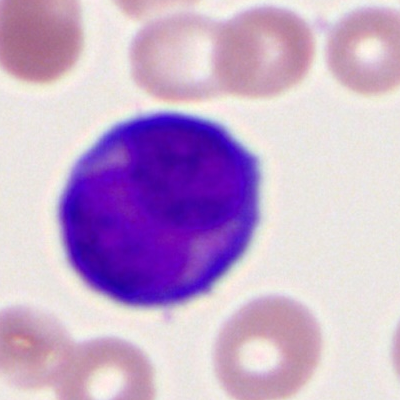

Morphological class: promyelocyte (bilobed).